Bone marrow aspirate smear; 250 by 250 pixels — 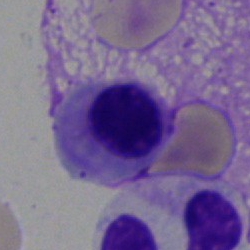
The cell shown is an erythroblast.